Bone marrow smear: 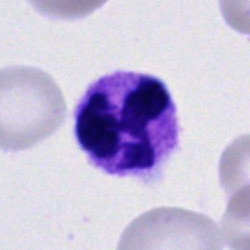

Cell type = segmented neutrophil.